Bone marrow aspirate smear. 40× oil immersion: 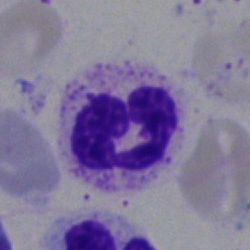

Cell — polymorphonuclear neutrophil.